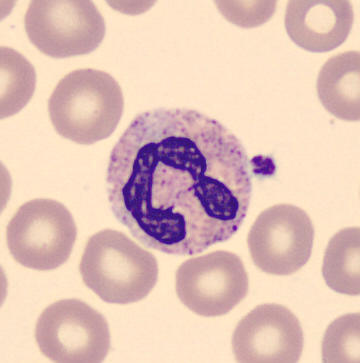
Image: Peripheral blood film · 360×363.

Cell: neutrophil (segmented).